Bone marrow aspirate smear. Brightfield microscopy, 40× oil immersion: 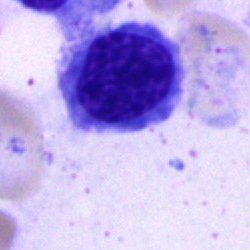

Nucleated red blood cell.